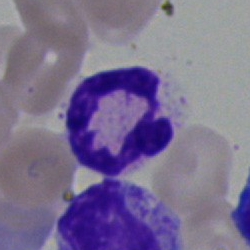 The morphological class is neutrophil (segmented).